40× oil immersion; bone marrow aspirate smear; cropped around one cell
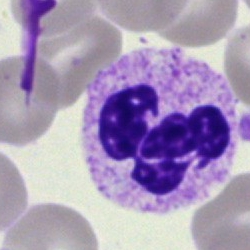
{"cell_type": "neutrophil (segmented)", "lineage": "myeloid"}